Bone marrow smear; Pappenheim-stained: 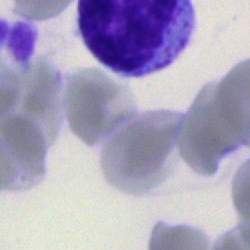
Morphology — unidentifiable cell.